Bone marrow aspirate smear · Pappenheim-stained · 40× oil immersion
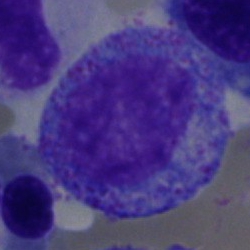 Cell = promyelocyte.